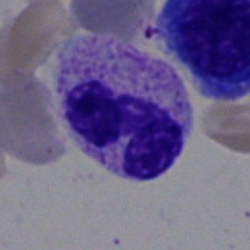Morphological class: neutrophil (band).